Bone marrow aspirate smear — 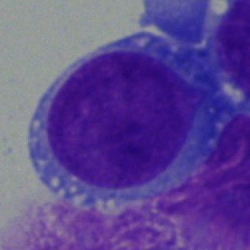
Cell at the center identified as a blast.